Cell of interest centered in the field; bone marrow smear.
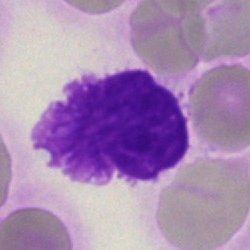 {"cell_type": "artifact"}